Bone marrow smear.
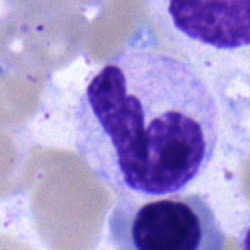

Segmented neutrophil.